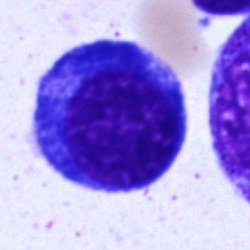 Impression → normoblast.